Bone marrow smear
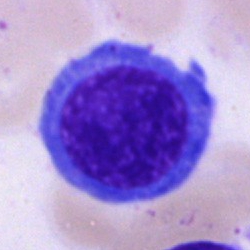Showing an erythroblast.